Bone marrow smear
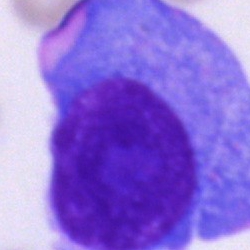 Plasmacyte.